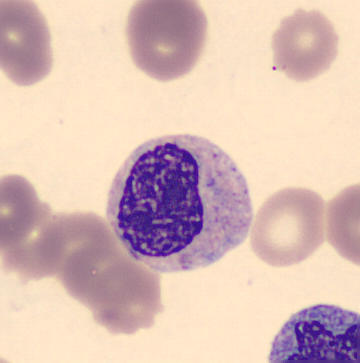

A myelocyte on a peripheral blood smear.